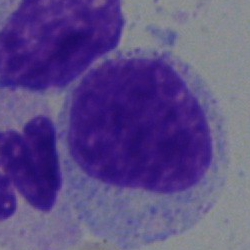The morphological class is myelocyte.